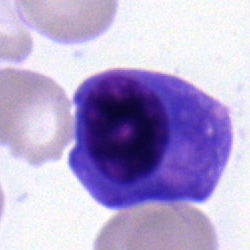Bone marrow smear showing a plasma cell.